Romanowsky-stained; field centered on one cell; peripheral blood film:
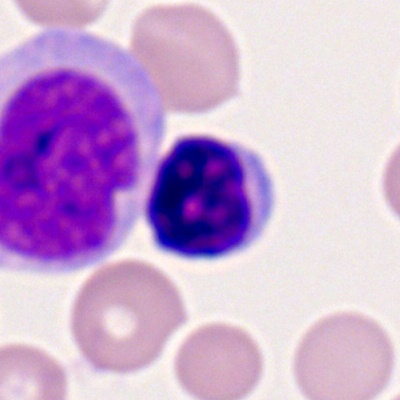

Typical lymphocyte.